Bone marrow aspirate smear · May-Grünwald-Giemsa/Pappenheim stain
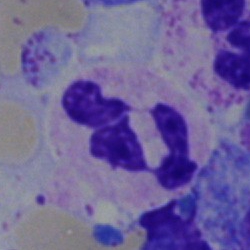

Morphology consistent with a neutrophil (segmented).